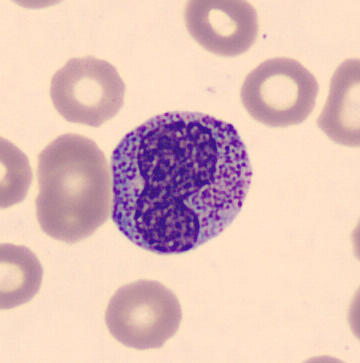
Cell — metamyelocyte. Cell of interest centered in the field · peripheral blood film.